360×363 px; peripheral blood film
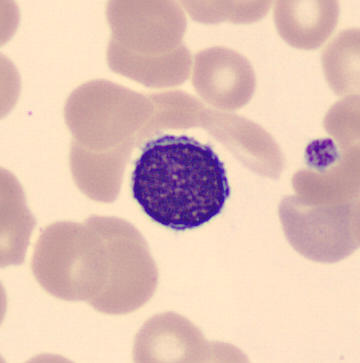
This is a lymphocyte.